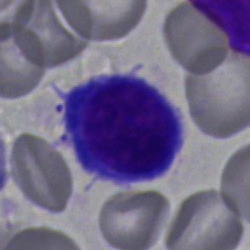
The cell type is normoblast.